100× oil immersion · Romanowsky stain · peripheral blood film.
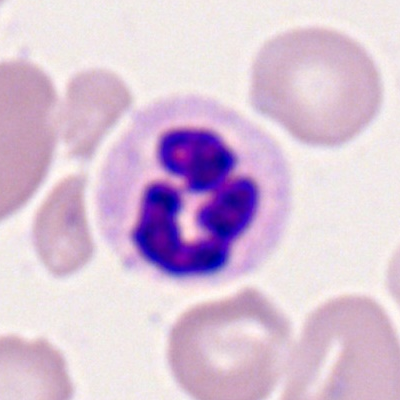

Cell = neutrophil (segmented).